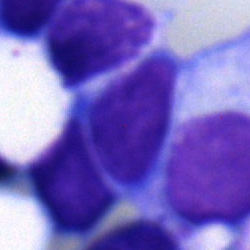

The classification is lymphocyte.